Bone marrow smear. May-Grünwald-Giemsa stain: 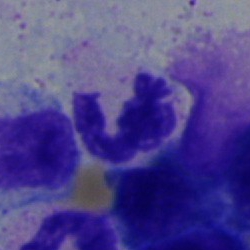 Classification: neutrophil (segmented).